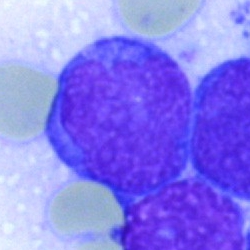 Morphology consistent with a blast cell.